Cropped around one cell. MGG-stained. Bone marrow smear:
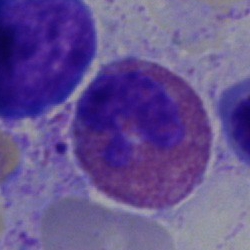

Morphological class: eosinophil.